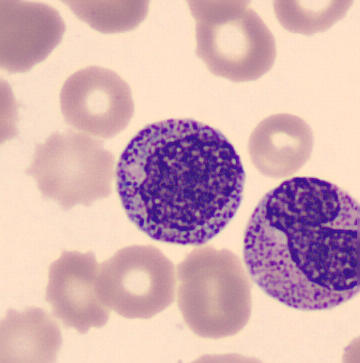
Peripheral blood film.
This is a myelocyte.